Bone marrow smear: 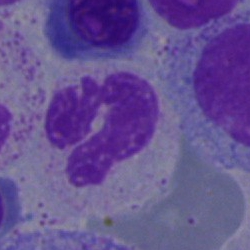
{"cell_type": "polymorphonuclear neutrophil", "lineage": "myeloid"}